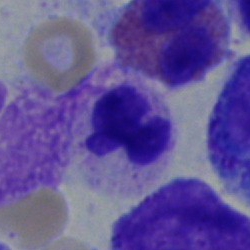Morphology → neutrophil (segmented).